Bone marrow smear.
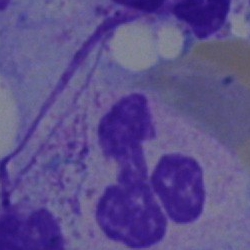Cell at the center identified as a neutrophil (segmented).